Bone marrow smear · 250×250 px: 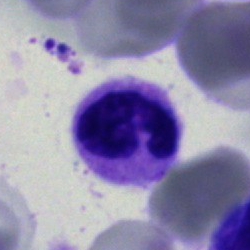
Morphological class = neutrophil (segmented).